Bone marrow aspirate smear: 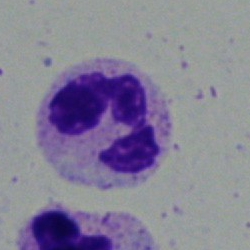
Neutrophil (segmented).